Bone marrow smear; brightfield, 40× oil-immersion objective: 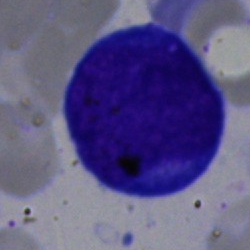Impression → pronormoblast.